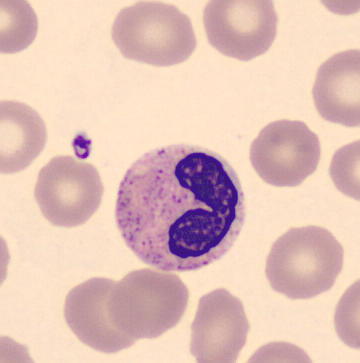 The cell shown is a neutrophil (band).

Automated cell imaging (CellaVision DM96); 360 by 363 pixels; peripheral blood film.